Bone marrow smear. May-Grünwald-Giemsa stain: 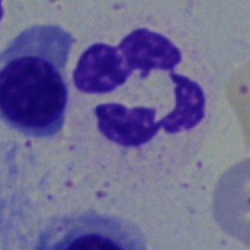Specimen: bone marrow smear.
Classification: polymorphonuclear neutrophil.